Bone marrow aspirate smear: 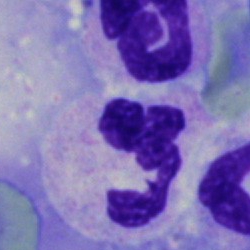Cell at the center identified as a segmented neutrophil.